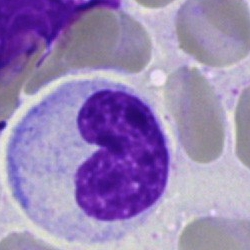 The morphological class is metamyelocyte.